Cell of interest centered in the field · bone marrow aspirate smear: 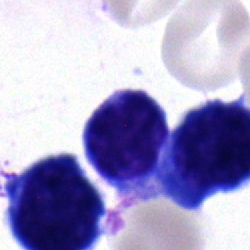 Cell = lymphocyte.